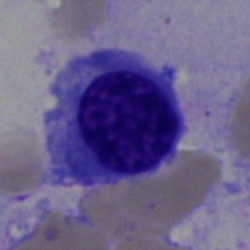Specimen: bone marrow smear.
Classification: normoblast.